Bone marrow smear: 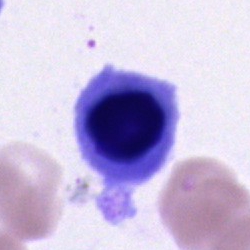 Cell type: nucleated red cell.